Bone marrow aspirate smear · May-Grünwald-Giemsa/Pappenheim stain · 250×250 px: 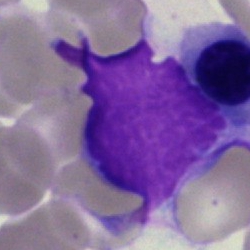Specimen: bone marrow aspirate smear.
Cell: artefact.